Bone marrow aspirate smear. Single-cell crop.
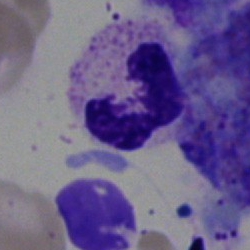Showing a segmented neutrophil.